Bone marrow smear. Cropped around one cell. Brightfield, 40× oil-immersion objective — 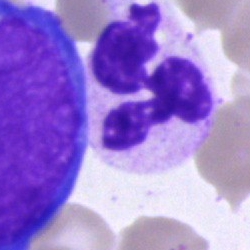Specimen: bone marrow smear.
Cell type: polymorphonuclear neutrophil.
Lineage: myeloid.